Bone marrow smear: 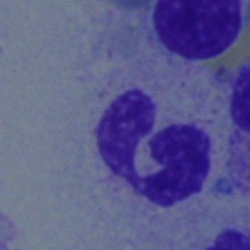A neutrophil (segmented).